Bone marrow smear: 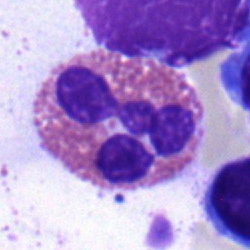 Morphology consistent with an eosinophil.